250×250 px · bone marrow aspirate smear · field centered on one cell
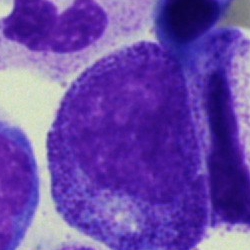
Q: What is shown here?
A: It is a promyelocyte.